Peripheral blood film; 100× oil immersion:
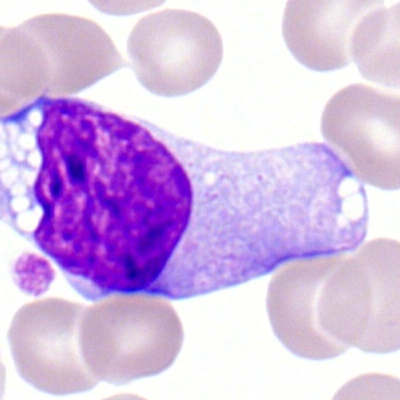

Impression — monocyte.